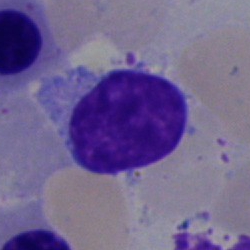

Morphology consistent with a lymphocyte.